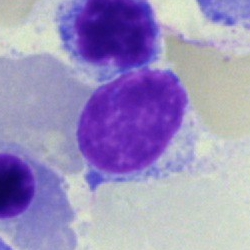 Impression → lymphocyte.